Bone marrow smear:
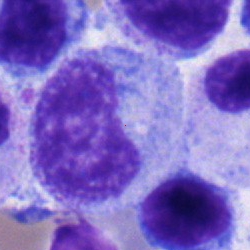 Morphology consistent with a myelocyte.